Bone marrow aspirate smear: 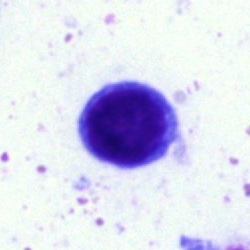 A lymphocyte.